Bone marrow aspirate smear — 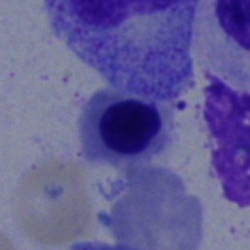 Morphological class: normoblast.